Peripheral blood smear. 400×400. 100× objective, oil immersion:
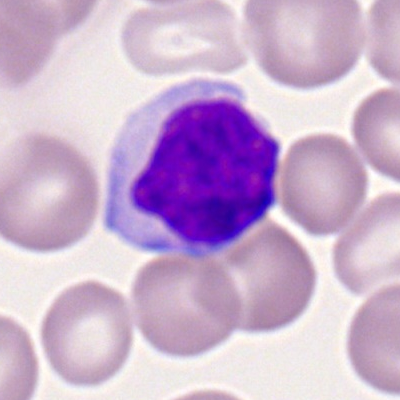The cell is lymphocyte.